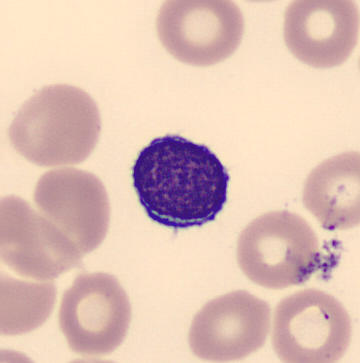 Cell = lymphocyte.